Bone marrow aspirate smear · 40× objective, oil immersion · 250×250 px
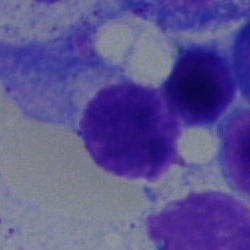 Morphological class = plasmacyte.